Bone marrow aspirate smear · Pappenheim-stained: 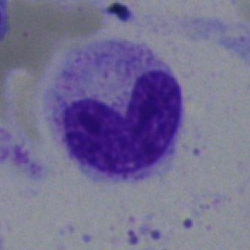

Cell: band-form neutrophil.